Brightfield microscopy, 40× oil immersion; bone marrow aspirate smear — 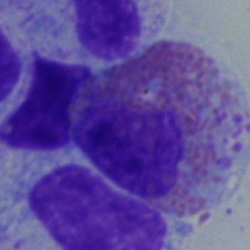
Morphological class = eosinophilic granulocyte.